Bone marrow aspirate smear · cropped around one cell.
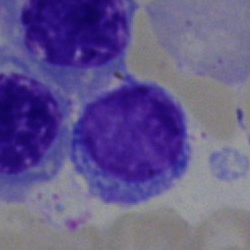Cell = lymphocyte.